Bone marrow smear: 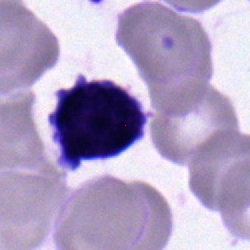
Q: What is shown here?
A: Lymphocyte.